May-Grünwald-Giemsa stain. Bone marrow smear:
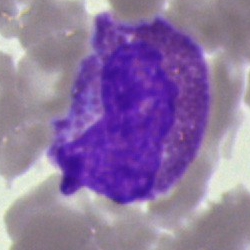 An eosinophilic granulocyte.